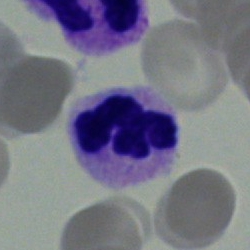

{"cell_type": "segmented neutrophil"}